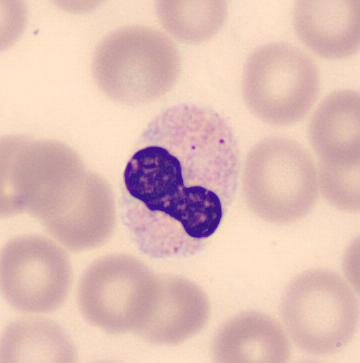Q: What cell is this?
A: It is a neutrophil (band).

Peripheral blood smear · single-cell crop.